250×250 px; bone marrow smear — 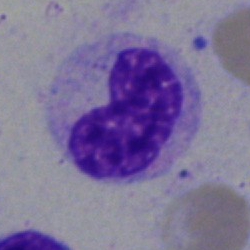Cell type: band neutrophil.